May-Grünwald-Giemsa/Pappenheim stain; bone marrow aspirate smear: 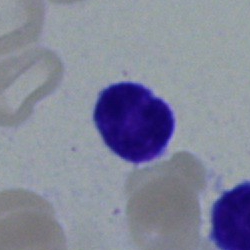Specimen: bone marrow aspirate smear.
Cell type: lymphocyte.
Lineage: lymphoid.